Peripheral blood smear — 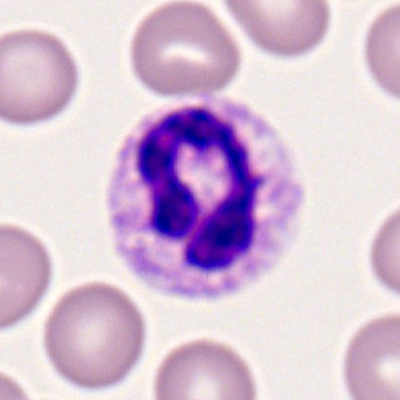
{"cell_type": "neutrophil (segmented)", "lineage": "myeloid"}